Bone marrow aspirate smear. Brightfield microscopy, 40× oil immersion — 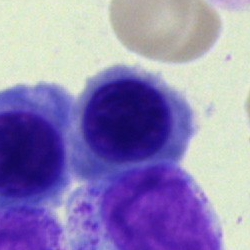 Q: Which cell type is shown here?
A: This is a nucleated red cell.